Single-cell crop; 40× oil immersion; bone marrow aspirate smear
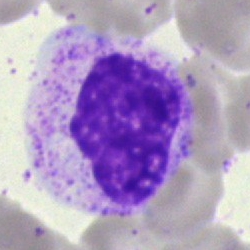Q: Identify the cell.
A: Myelocyte.